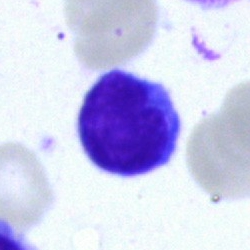The cell shown is a lymphocyte.